Bone marrow smear:
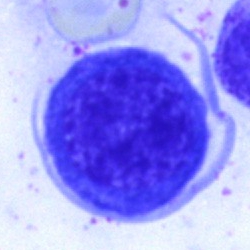

Classification: normoblast.